Image size 250×250. Bone marrow aspirate smear — 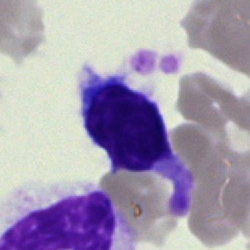
This is an artifact.